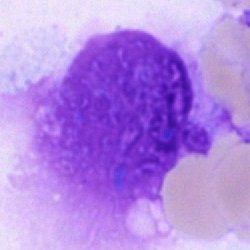

Impression — artefact.